Bone marrow aspirate smear
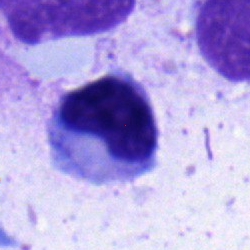This is a metamyelocyte.